Peripheral blood smear.
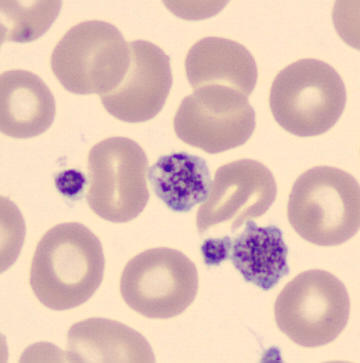
This is a platelet (thrombocyte).